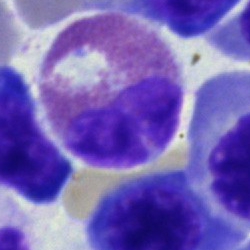 Q: What cell is this?
A: This is an eosinophil.